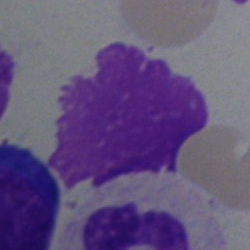
Morphological class: artifact.